Bone marrow aspirate smear: 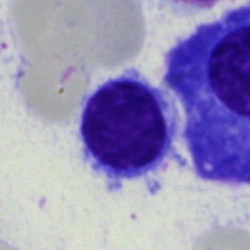

Morphology consistent with a lymphocyte.